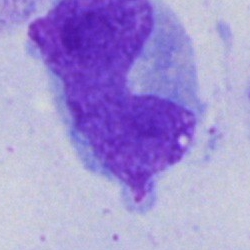
Cell type = band neutrophil.